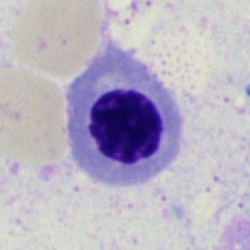Showing an erythroblast.